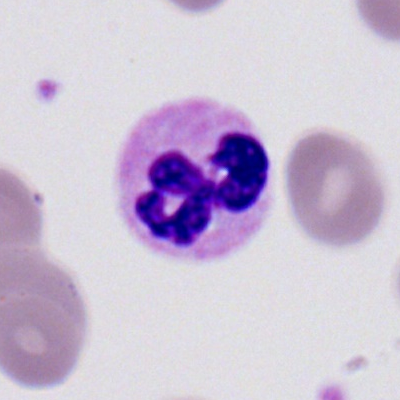

Q: Identify the cell.
A: Segmented neutrophil.